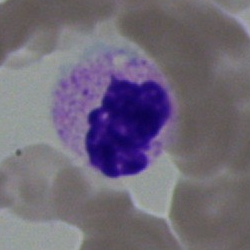
Cell = segmented neutrophil.